Bone marrow smear: 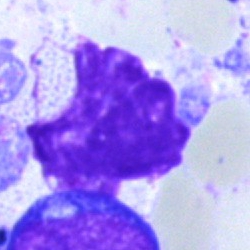

The cell shown is an artifact.